Peripheral blood film · 100× objective, oil immersion — 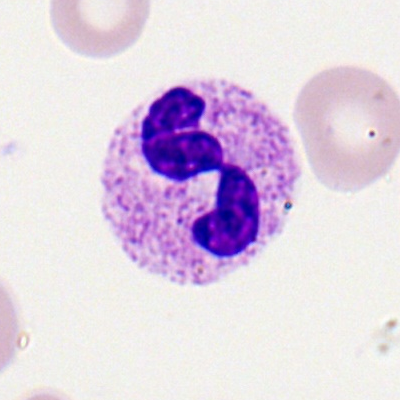
Specimen: peripheral blood smear.
Classification: polymorphonuclear neutrophil.